Bone marrow smear — 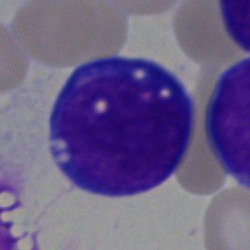 Morphological class = blast.